Image size 250×250 · bone marrow smear · brightfield microscopy, 40× oil immersion:
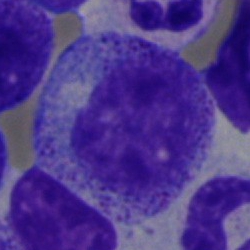Q: What cell is this?
A: Promyelocyte.